Bone marrow smear; May-Grünwald-Giemsa stain; 250×250
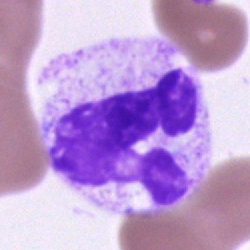 A neutrophil (segmented).